Bone marrow smear. 250×250 px — 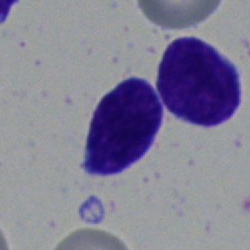
Lymphocyte.